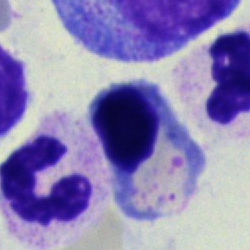The cell type is nucleated red cell.